Pappenheim-stained. Bone marrow aspirate smear. Cropped around one cell — 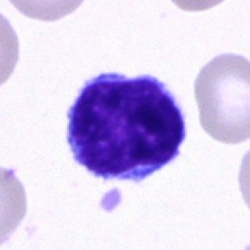

Morphological class — lymphocyte.